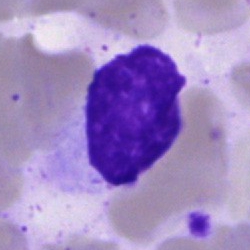

Cell type: artifact.